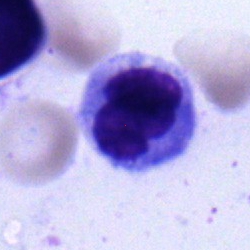This is a lymphocyte.